Bone marrow smear — 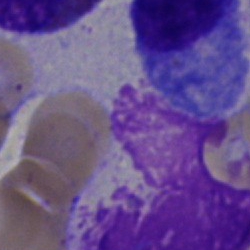
Q: What is shown here?
A: This is an artifact.